Bone marrow smear
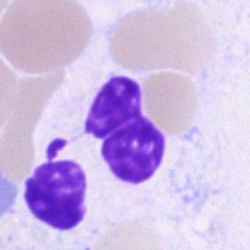

Q: Identify the cell.
A: A neutrophil (segmented).